Bone marrow smear · brightfield microscopy, 40× oil immersion · cell of interest centered in the field:
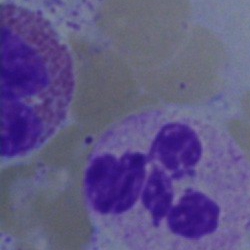 The cell shown is a neutrophil (segmented).